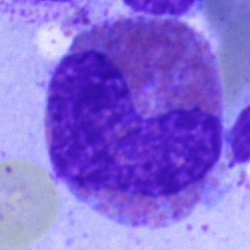 Cell at the center identified as an eosinophilic granulocyte.